Cropped around one cell · peripheral blood film · 100× oil immersion, 14.14 px/µm
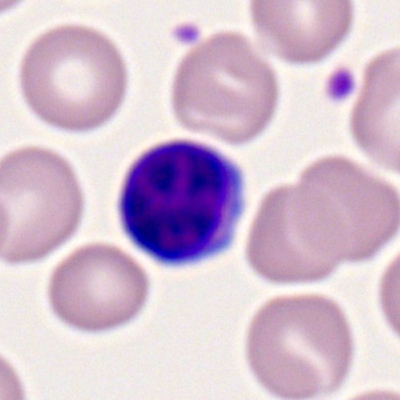 Morphology → typical lymphocyte.